Bone marrow aspirate smear · May-Grünwald-Giemsa stain
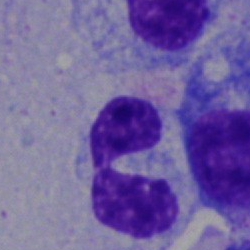The cell type is neutrophil (segmented).